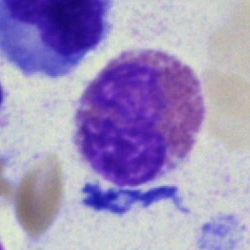Cell: basophil.